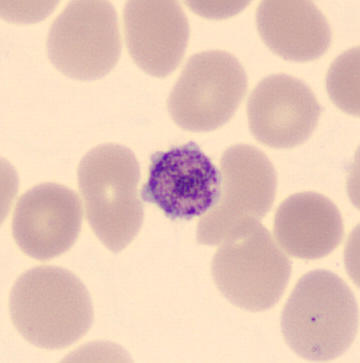
Specimen: peripheral blood smear.
Morphological class: thrombocyte.